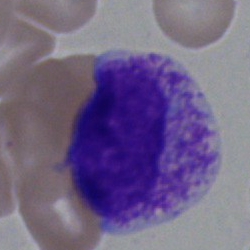Q: What cell is this?
A: A myelocyte.